May-Grünwald-Giemsa stain; bone marrow aspirate smear:
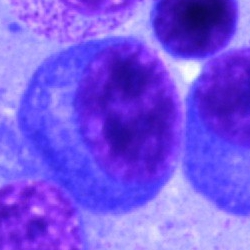 Specimen: bone marrow smear.
Classification: plasma cell.